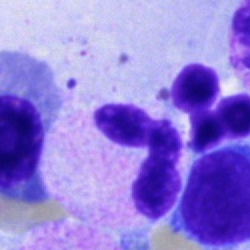

A polymorphonuclear neutrophil.